Bone marrow smear · field centered on one cell: 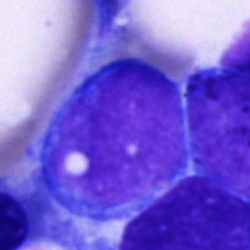

The cell is blast.